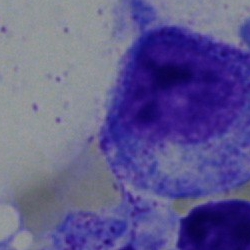

Q: Identify the cell.
A: Myelocyte.